Bone marrow smear.
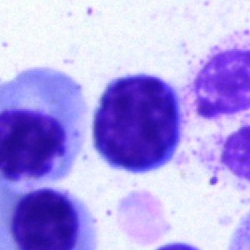
Q: Which cell type is shown here?
A: Lymphocyte.